250×250; bone marrow smear.
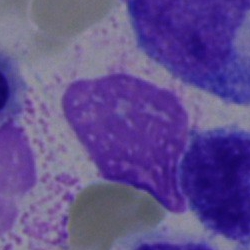An artifact.